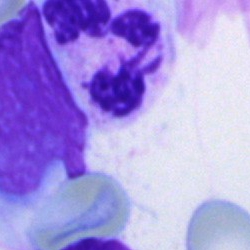

Bone marrow smear showing a polymorphonuclear neutrophil.